Bone marrow smear
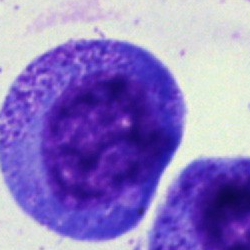 Impression — progranulocyte.